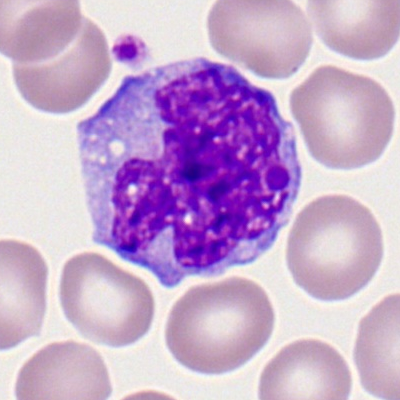
Impression → monocyte.